Bone marrow smear; May-Grünwald-Giemsa/Pappenheim stain: 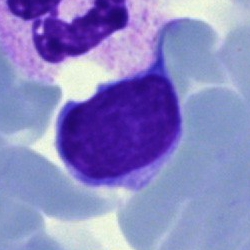
Q: Which cell type is shown here?
A: A lymphocyte.